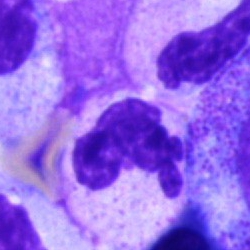The cell type is polymorphonuclear neutrophil.